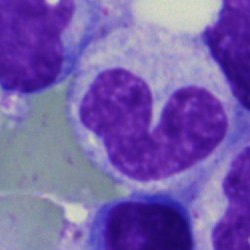 Impression — stab cell.